Bone marrow aspirate smear. Field centered on one cell
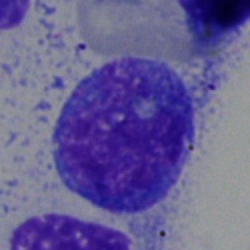 Specimen: bone marrow smear.
Cell: progranulocyte.